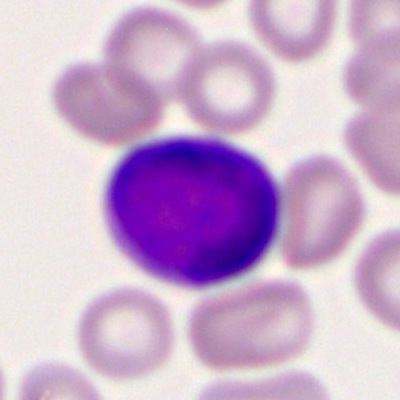 Specimen: peripheral blood film.
Classification: myeloblast.